Bone marrow smear.
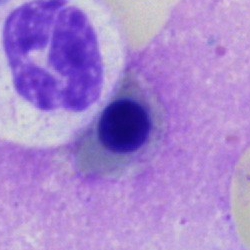 Morphological class = nucleated red blood cell.